Bone marrow smear; single-cell crop:
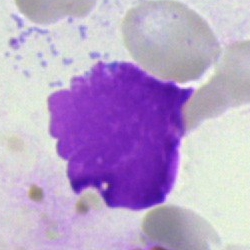
Q: What is shown here?
A: Artefact.